Brightfield, 40× oil-immersion objective. Bone marrow smear. May-Grünwald-Giemsa stain:
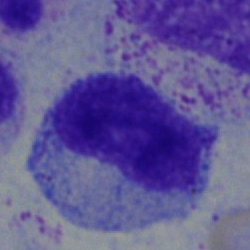Morphological class — metamyelocyte.